Bone marrow smear:
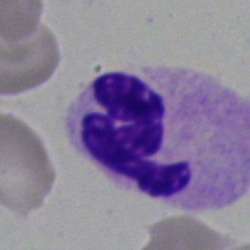

Cell at the center identified as a neutrophil (segmented).